Bone marrow aspirate smear:
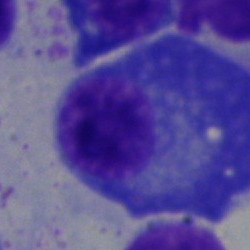

Plasma cell.